Bone marrow smear
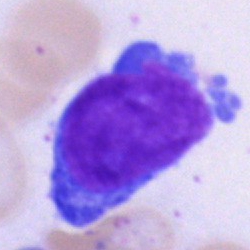
Cell type = blast.